Bone marrow smear.
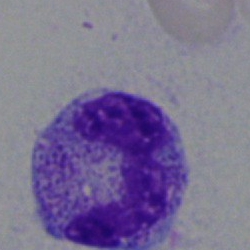 Polymorphonuclear neutrophil.